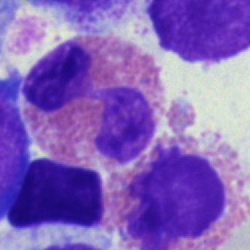

The cell shown is an eosinophil.